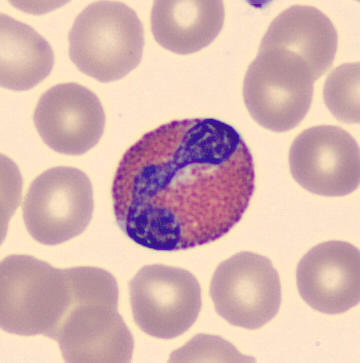
Cell type — eosinophil.